250×250 px · bone marrow aspirate smear: 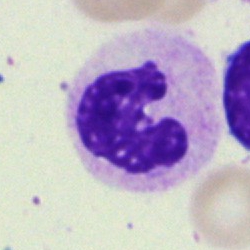
Classification — polymorphonuclear neutrophil.